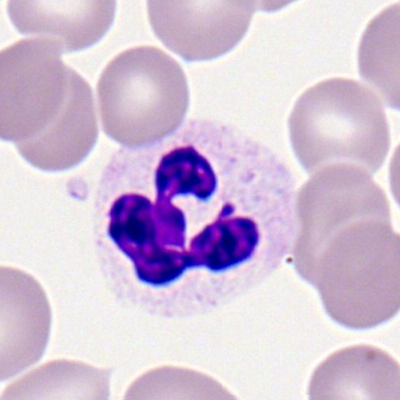 Q: What type of cell is this?
A: Polymorphonuclear neutrophil.